Bone marrow aspirate smear:
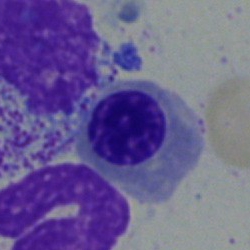
{"cell_type": "nucleated red cell", "lineage": "erythroid"}